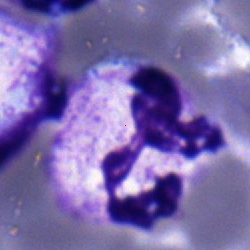
Segmented neutrophil.